Image size 250×250 · cell of interest centered in the field · bone marrow aspirate smear:
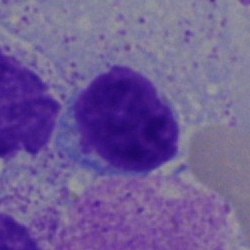
Cell type — lymphocyte.